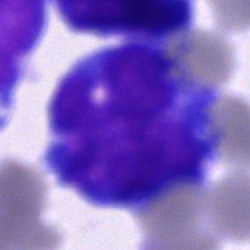
Q: What is shown here?
A: This is a blast.